Bone marrow smear
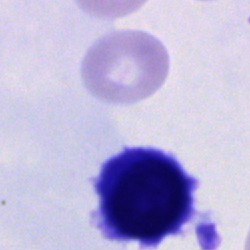
Morphology consistent with an unidentifiable cell.